Bone marrow aspirate smear · May-Grünwald-Giemsa stain: 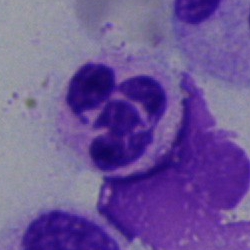This is a polymorphonuclear neutrophil.